Bone marrow smear — 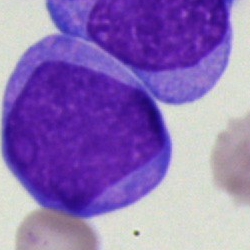

Morphology → blast.